Bone marrow aspirate smear. MGG-stained. 250×250 px.
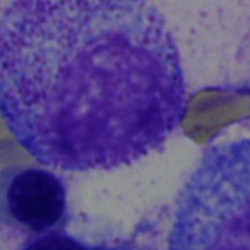 Cell type = myelocyte.